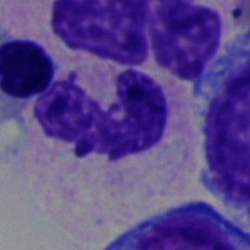Cell: segmented neutrophil.